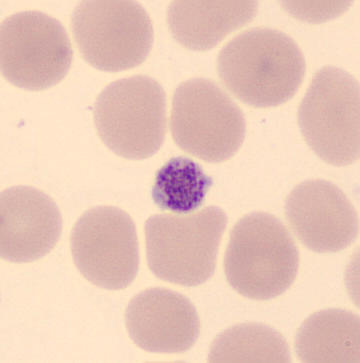
Specimen: peripheral blood film.
Cell type: platelet (thrombocyte). 360 by 363 pixels.